Bone marrow aspirate smear:
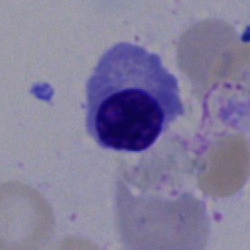

The classification is normoblast.